Peripheral blood smear · Romanowsky-type stain
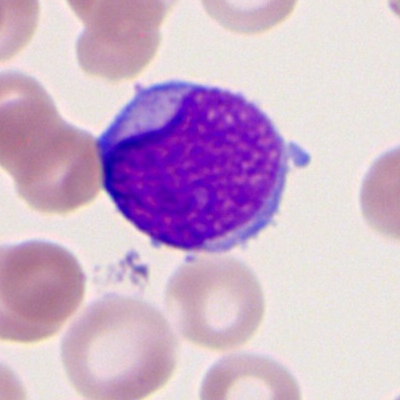The cell shown is a myeloid blast.